Peripheral blood film. 400×400. Cropped around one cell: 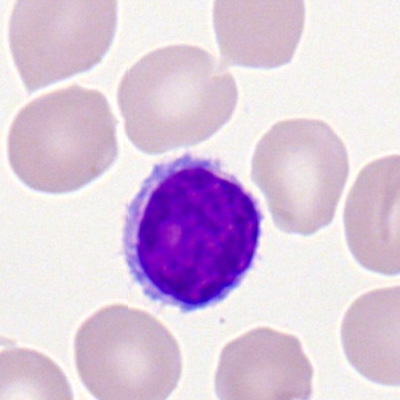

Q: What is the morphological classification of this cell?
A: This is a lymphocyte.